Romanowsky-stained; peripheral blood film; 100× oil immersion
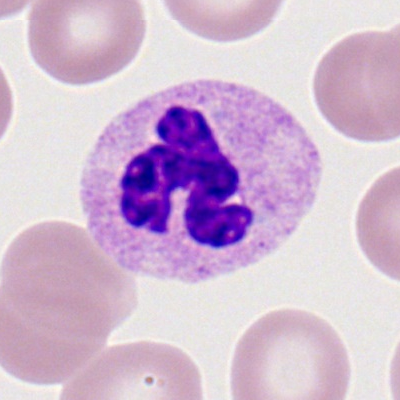
Morphology — segmented neutrophil.